Bone marrow aspirate smear
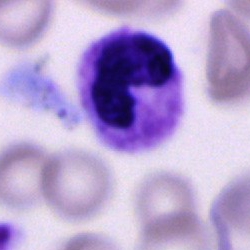Polymorphonuclear neutrophil.